Brightfield microscopy, 40× oil immersion. Bone marrow smear. Pappenheim-stained:
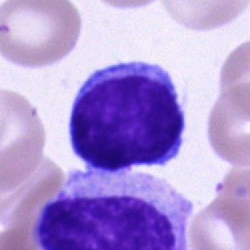

Cell at the center identified as a lymphocyte.